Bone marrow aspirate smear. Pappenheim-stained.
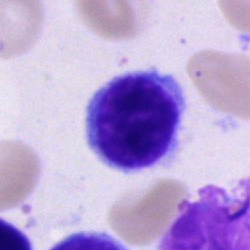Cell — lymphocyte.